Cropped around one cell. Bone marrow aspirate smear:
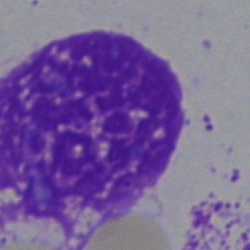
An artefact.